Bone marrow aspirate smear: 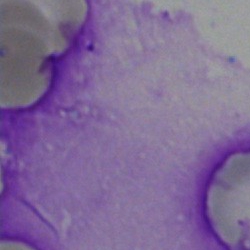 Morphology → artifact.